Bone marrow aspirate smear
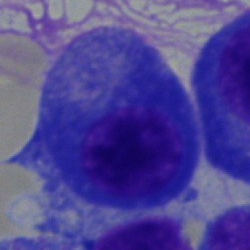
Cell — plasmacyte.